Bone marrow aspirate smear
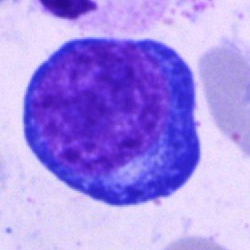 Morphology → proerythroblast.